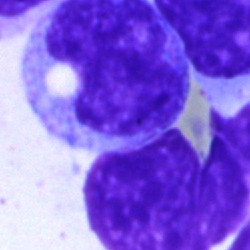

{"cell_type": "monocyte", "lineage": "myeloid"}